Bone marrow aspirate smear. 250 by 250 pixels
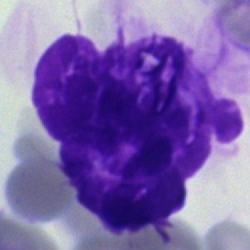

Q: What is shown here?
A: This is an artifact.